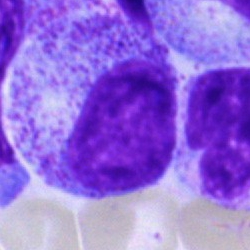Q: What type of cell is this?
A: This is a progranulocyte.